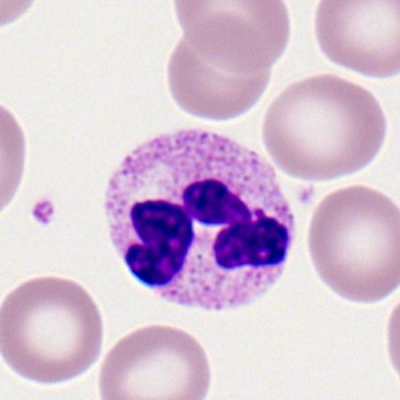
Specimen: peripheral blood film.
Classification: polymorphonuclear neutrophil.
Lineage: myeloid.